40× objective, oil immersion. Bone marrow aspirate smear. Field centered on one cell.
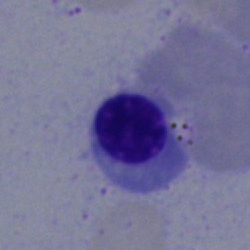 Nucleated red blood cell.